Bone marrow aspirate smear:
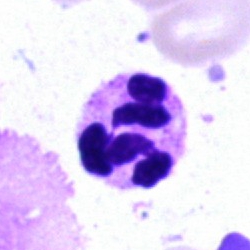Morphology consistent with a segmented neutrophil.